Bone marrow aspirate smear; MGG-stained; cropped around one cell
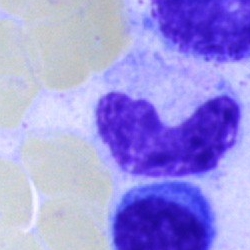Morphology → band-form neutrophil.